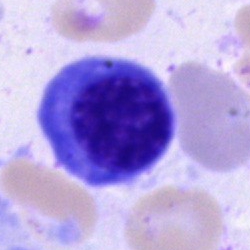

Q: What is the morphological classification of this cell?
A: Nucleated red blood cell.